Bone marrow aspirate smear — 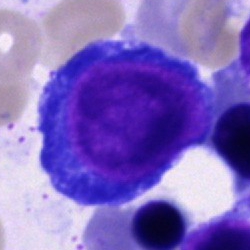 Impression — pronormoblast.